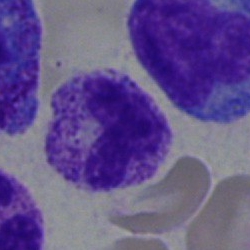 Q: Identify the cell.
A: This is a segmented neutrophil.